Bone marrow smear: 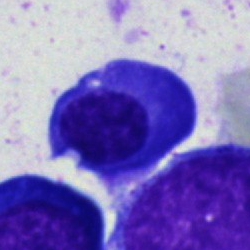

Q: What cell is this?
A: This is a plasma cell.